Single-cell crop · brightfield, 40× oil-immersion objective · bone marrow smear
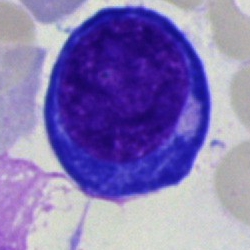Q: Identify the cell.
A: Proerythroblast.